Bone marrow smear. May-Grünwald-Giemsa/Pappenheim stain
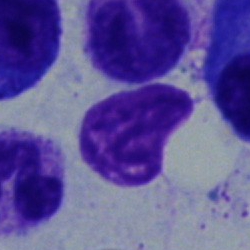

Classification — unidentifiable cell.